Bone marrow aspirate smear:
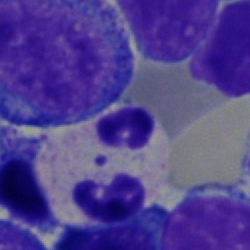

Morphological class: segmented neutrophil.